Bone marrow aspirate smear · 40× oil immersion · 250×250 px
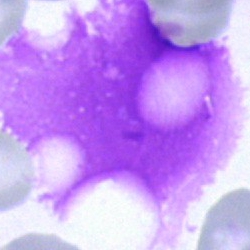Q: What is shown here?
A: This is an artefact.